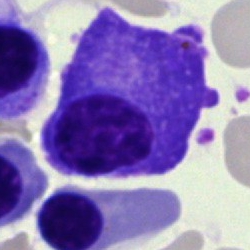 Morphology — plasmacyte.